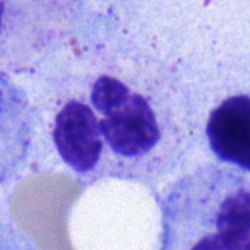{"cell_type": "neutrophil (segmented)", "lineage": "myeloid"}